40× objective, oil immersion. Bone marrow aspirate smear.
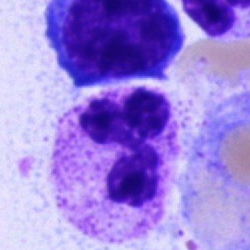
This is a lymphocyte.